Bone marrow aspirate smear
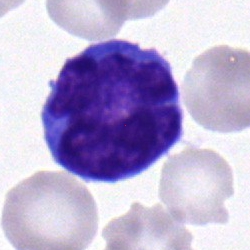Specimen: bone marrow aspirate smear.
Cell type: monocyte.